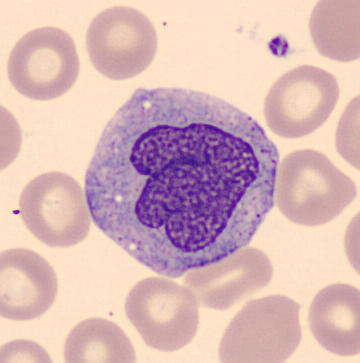 Acquisition: 360×363 px; cropped around one cell; peripheral blood film.
Impression — monocyte.